Bone marrow smear. Brightfield microscopy, 40× oil immersion. Cell of interest centered in the field — 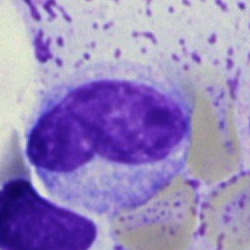

The morphological class is metamyelocyte.